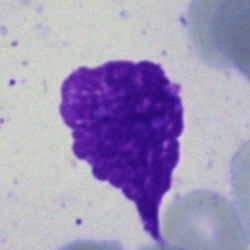
Specimen: bone marrow aspirate smear.
Classification: artefact.